Cell of interest centered in the field; bone marrow smear:
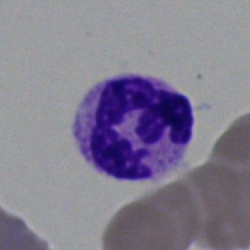

Cell type — neutrophil (segmented).